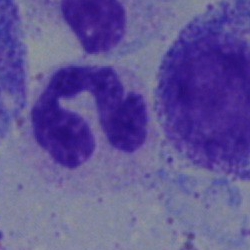
Single-cell crop from a bone marrow smear: polymorphonuclear neutrophil.